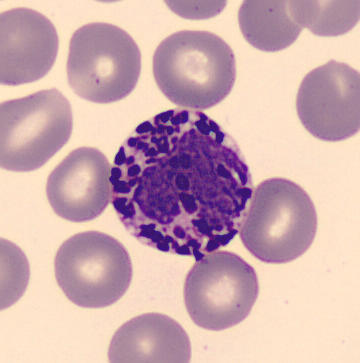 Image: May Grünwald-Giemsa stain; peripheral blood smear; CellaVision DM96.
Cell type = basophil.